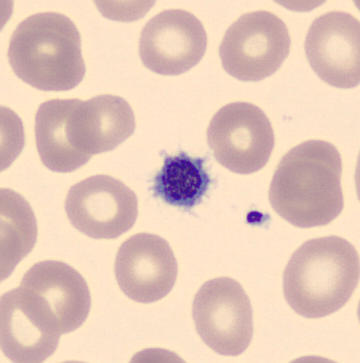

Peripheral blood smear.

The cell type is platelet.